Bone marrow aspirate smear.
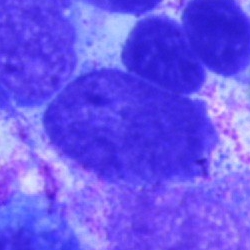An artefact.